Pappenheim-stained · brightfield, 40× oil-immersion objective · bone marrow aspirate smear
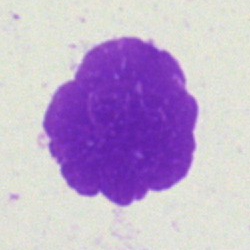Specimen: bone marrow smear.
Classification: artifact.